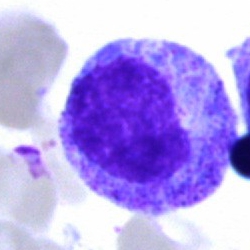

Bone marrow aspirate smear, cell at the center — progranulocyte.